Bone marrow smear:
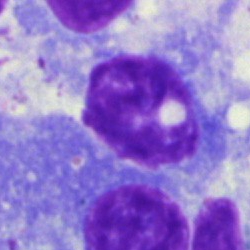The cell is artefact.